Bone marrow aspirate smear. May-Grünwald-Giemsa stain. 250 by 250 pixels.
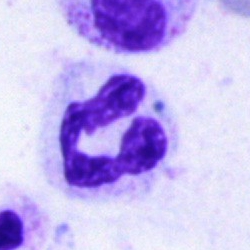This is a segmented neutrophil.